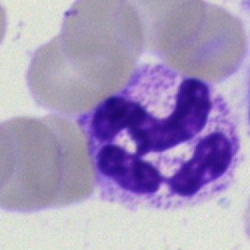 Showing a neutrophil (segmented).